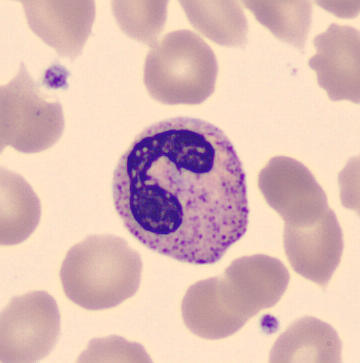Imaged on a CellaVision DM96 analyser · peripheral blood film.
The classification is neutrophil (band).